Bone marrow smear:
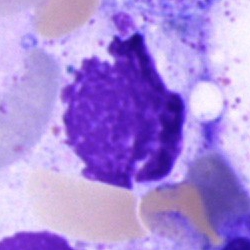

Artefact.